Romanowsky-type stain. Peripheral blood film.
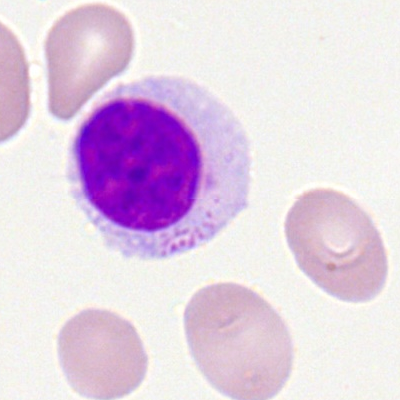

A lymphocyte.